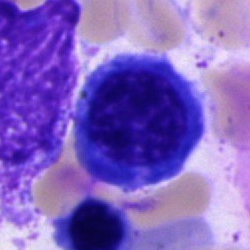
Q: What is the morphological classification of this cell?
A: A nucleated red blood cell.